Bone marrow smear: 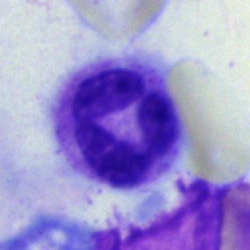Morphological class: neutrophil (segmented).